Bone marrow aspirate smear: 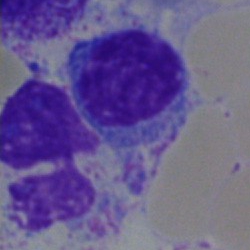 Q: Which cell type is shown here?
A: It is a lymphocyte.